Bone marrow aspirate smear
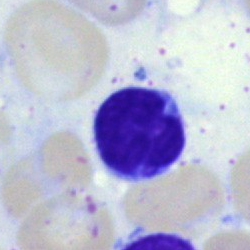
Impression → lymphocyte.